Brightfield microscopy, 40× oil immersion · bone marrow aspirate smear:
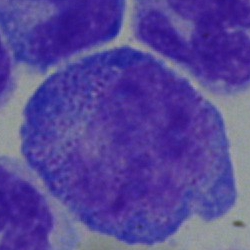

Cell at the center identified as a progranulocyte.